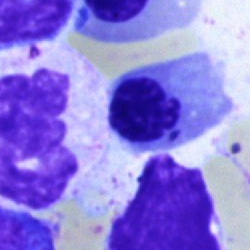Morphology → nucleated red cell.